Bone marrow smear — 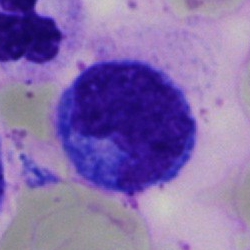

This is a monocyte.